Brightfield, 40× oil-immersion objective; bone marrow smear — 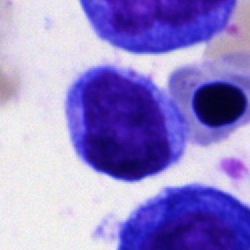

The cell is lymphocyte.